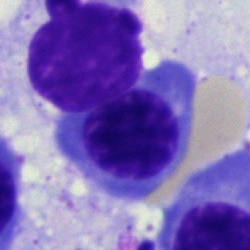

Single-cell crop from a bone marrow smear: nucleated red blood cell.